Bone marrow aspirate smear:
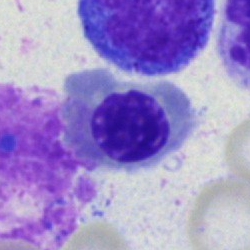
A nucleated red blood cell.